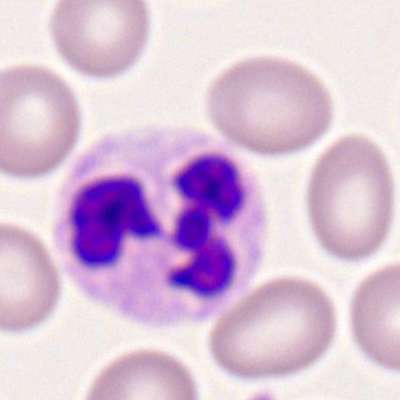Morphology — neutrophil (segmented).